Image size 250×250 · bone marrow aspirate smear: 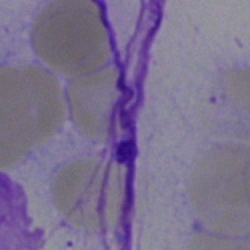 Morphology consistent with an artifact.